Bone marrow aspirate smear.
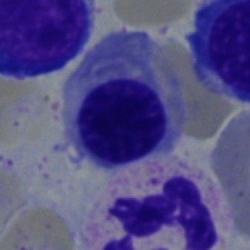 Normoblast.